Bone marrow smear
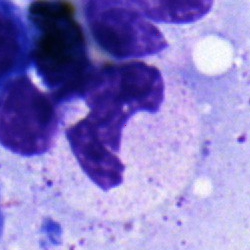This is a polymorphonuclear neutrophil.